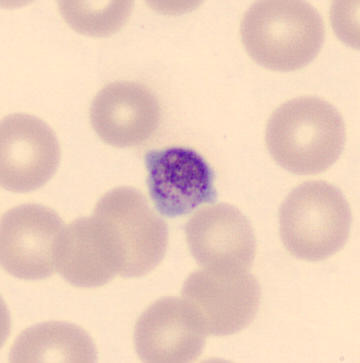
Preparation: CellaVision DM96; peripheral blood smear.

Morphology consistent with a platelet.